Bone marrow aspirate smear; brightfield microscopy, 40× oil immersion; image size 250×250:
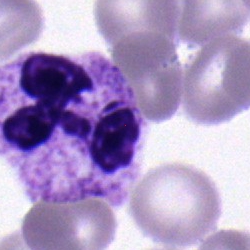 Q: Identify the cell.
A: This is a neutrophil (segmented).